Bone marrow smear
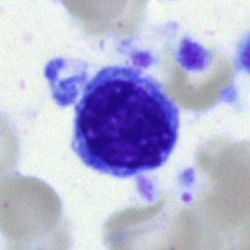
Morphology consistent with a lymphocyte.